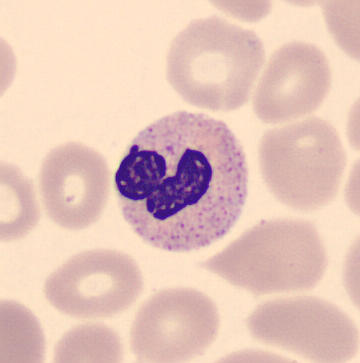

May-Grünwald-Giemsa-stained · CellaVision DM96. Specimen: peripheral blood film.
Cell type: band-form neutrophil.
Lineage: myeloid.